Bone marrow smear
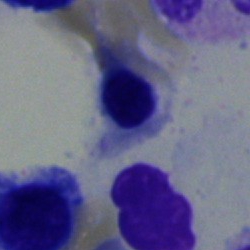

Normoblast.